Bone marrow aspirate smear.
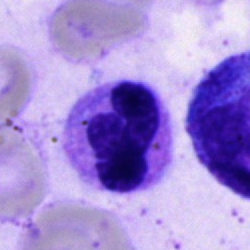
The cell shown is a neutrophil (segmented).